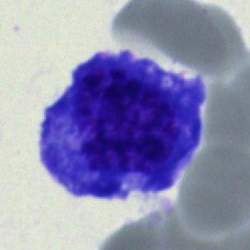
Cell at the center identified as a plasmacyte.